Cell of interest centered in the field. 400 by 400 pixels. Peripheral blood film: 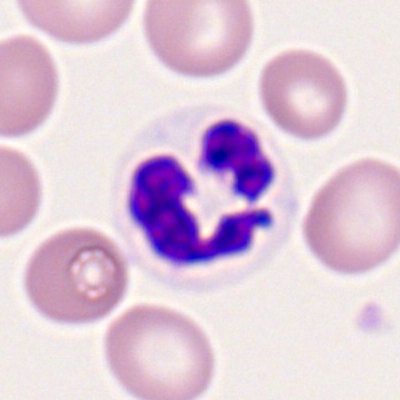
Q: What cell is this?
A: A neutrophil (segmented).